Bone marrow smear. May-Grünwald-Giemsa/Pappenheim stain:
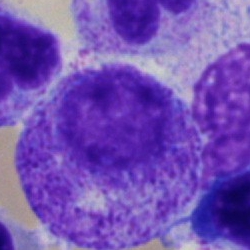 Specimen: bone marrow smear.
Morphological class: progranulocyte.